Peripheral blood smear: 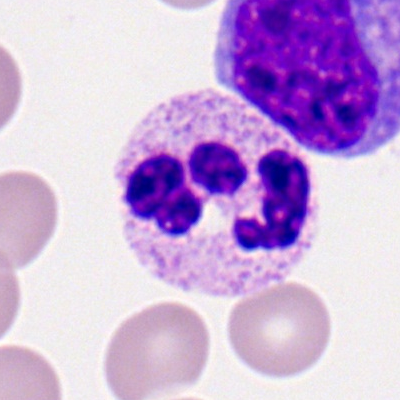 Showing a neutrophil (segmented).